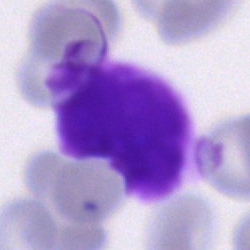Morphology → artifact.